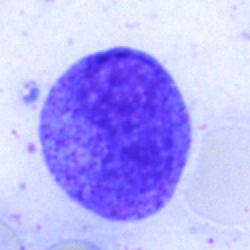Morphological class: metamyelocyte.